Peripheral blood smear:
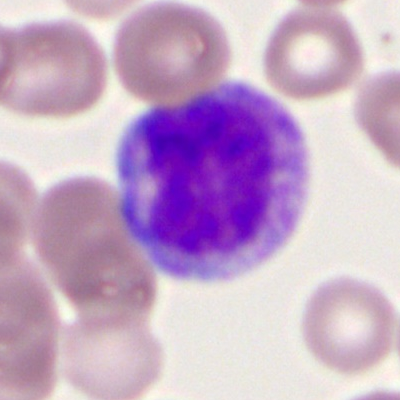 Q: Identify the cell.
A: Myelocyte.